250×250 px. Bone marrow aspirate smear.
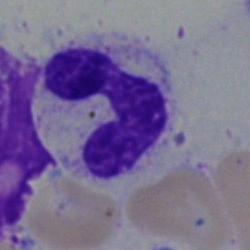
Morphological class: band-form neutrophil.